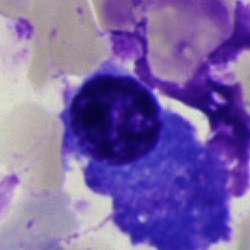
Q: What cell is this?
A: This is a plasmacyte.